Brightfield microscopy, 40× oil immersion · cell of interest centered in the field · bone marrow aspirate smear.
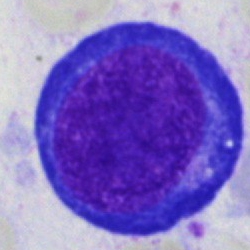Specimen: bone marrow smear.
Cell: pronormoblast.
Lineage: erythroid.